Bone marrow smear.
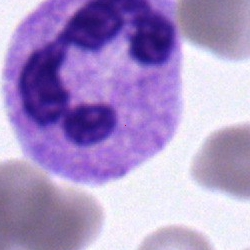
Cell type: neutrophil (segmented).